Bone marrow smear.
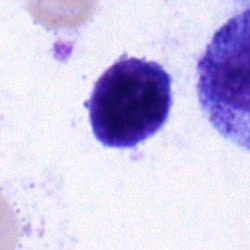 Morphological class = lymphocyte.